Bone marrow aspirate smear
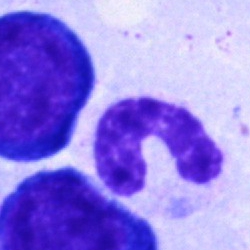

Specimen: bone marrow smear.
Cell type: band neutrophil.